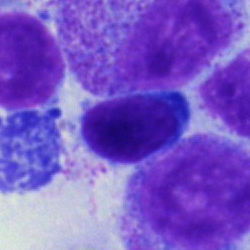 Q: What cell is this?
A: Lymphocyte.